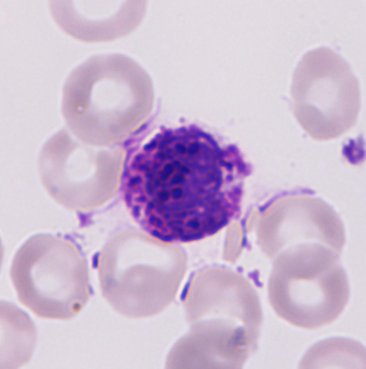 Morphology — basophil.

Preparation: Peripheral blood smear.